Single-cell crop · bone marrow smear:
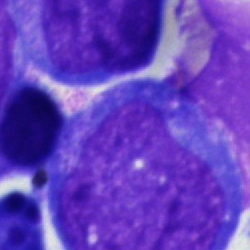 Impression — blast.